Peripheral blood smear · M8 digital microscope (Precipoint), 100× oil immersion: 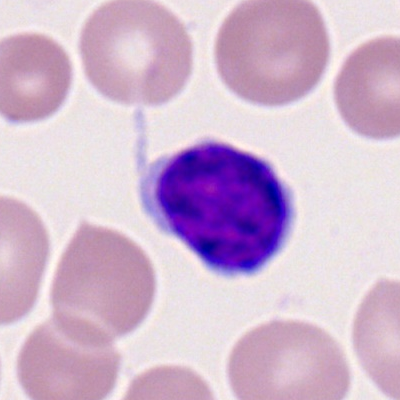 Specimen: peripheral blood smear.
Classification: lymphocyte.